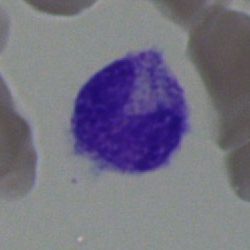Q: What is shown here?
A: It is a band-form neutrophil.